Bone marrow smear — 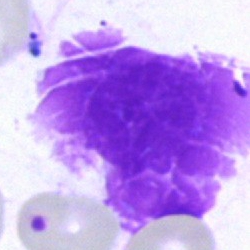

Showing an artefact.